Peripheral blood smear: 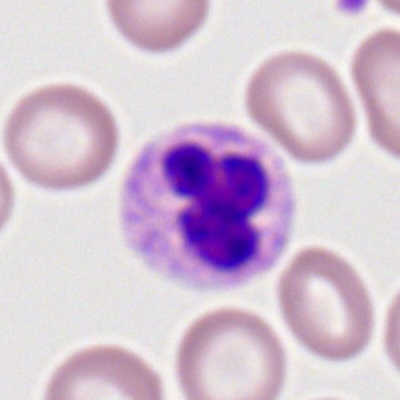 The cell type is polymorphonuclear neutrophil.